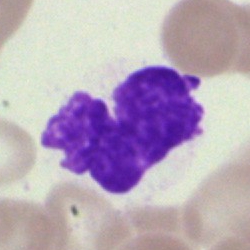Cell at the center identified as an artifact.